Bone marrow aspirate smear: 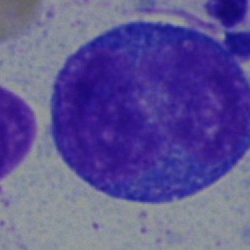

Morphological class — blast.